Bone marrow smear; 40× objective, oil immersion; 250×250 px — 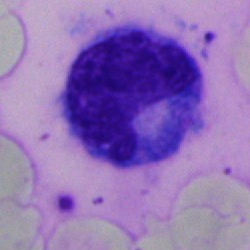

Q: What type of cell is this?
A: It is a monocyte.